Pappenheim-stained. Bone marrow aspirate smear: 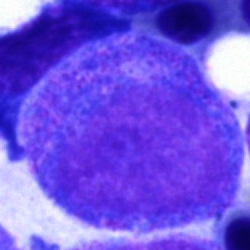Morphology — progranulocyte.